Bone marrow smear: 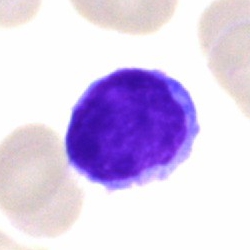
A lymphocyte.